Bone marrow aspirate smear. Single-cell crop: 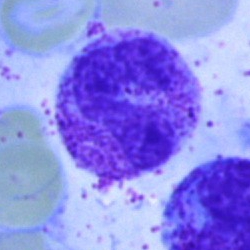The cell shown is a segmented neutrophil.